Peripheral blood smear.
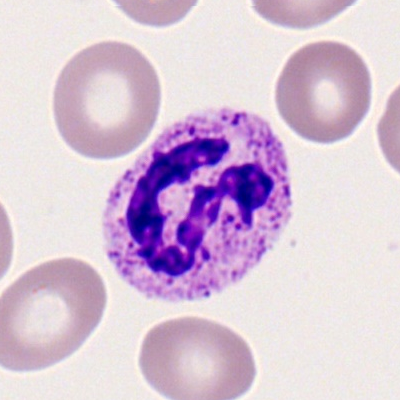 {"cell_type": "segmented neutrophil"}